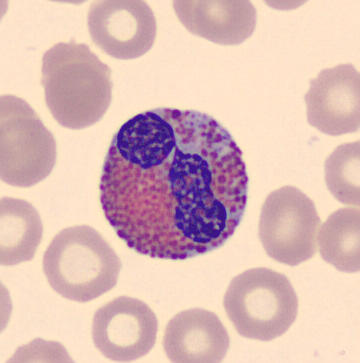Peripheral blood film.

Identified as an eosinophil.